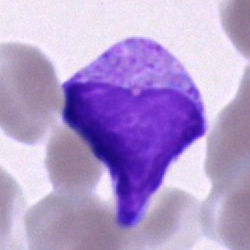 Q: What is shown here?
A: This is an artifact.